Bone marrow aspirate smear
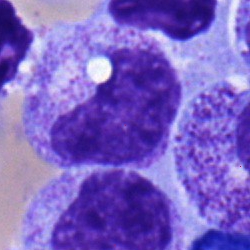 Metamyelocyte.